250 by 250 pixels. Bone marrow smear
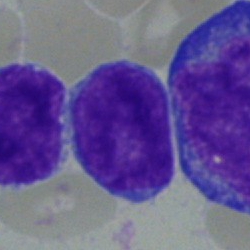
{"cell_type": "blast"}